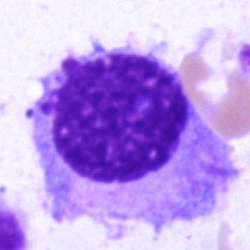 Impression — plasma cell.